Bone marrow smear. 250 by 250 pixels. 40× oil immersion:
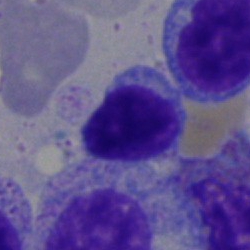
Q: Identify the cell.
A: This is a lymphocyte.